Bone marrow smear · Pappenheim-stained:
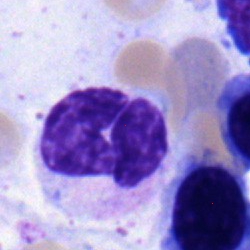 Segmented neutrophil.